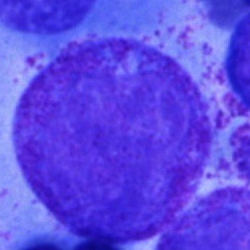Bone marrow aspirate smear, cell at the center — promyelocyte.